Bone marrow aspirate smear: 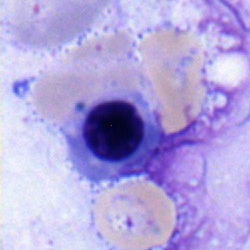Impression → nucleated red cell.